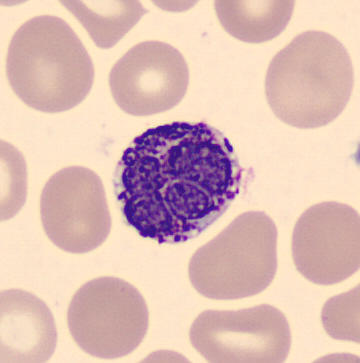Preparation: 360×363 px · CellaVision DM96 digital cell image · peripheral blood smear. Morphology → basophilic granulocyte.